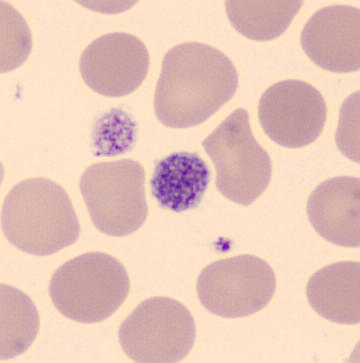
Morphology consistent with a platelet.